Bone marrow aspirate smear
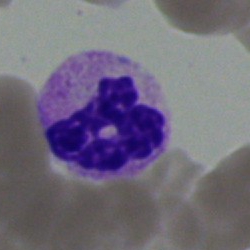
The morphological class is polymorphonuclear neutrophil.